Bone marrow smear
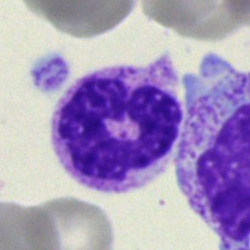A neutrophil (segmented).